Bone marrow aspirate smear: 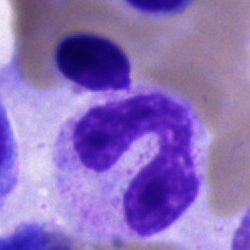 Cell at the center identified as a band neutrophil.